Bone marrow smear · 40× oil immersion: 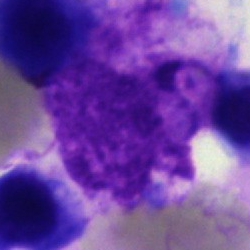

The cell shown is an artefact.